Peripheral blood smear
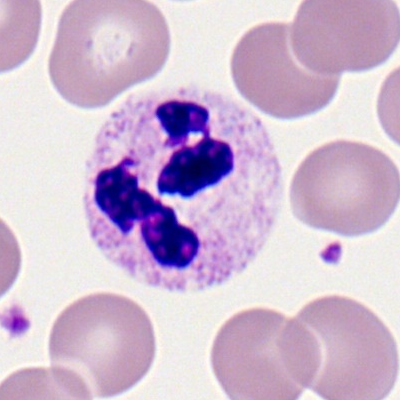
{"cell_type": "neutrophil (segmented)"}